Bone marrow smear:
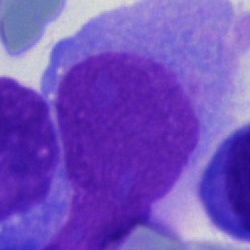 Blast.